250 by 250 pixels; field centered on one cell; bone marrow aspirate smear
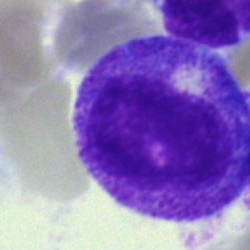 A promyelocyte.